Image size 250×250. Bone marrow smear: 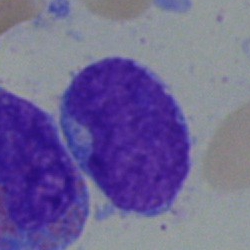Morphology consistent with a blast cell.